Bone marrow smear:
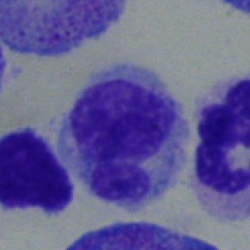 Classification = monocyte.